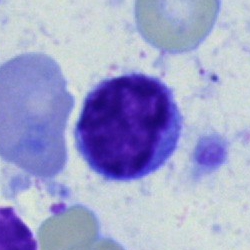

Single-cell crop from a bone marrow smear: lymphocyte.